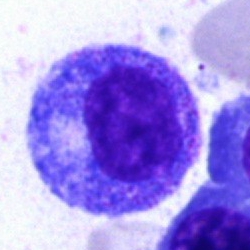
Specimen: bone marrow smear.
Cell type: promyelocyte.
Lineage: myeloid.